Bone marrow aspirate smear:
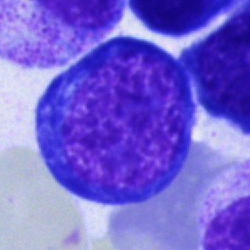This is a nucleated red blood cell.